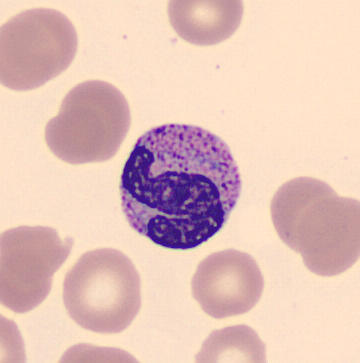 Preparation: Peripheral blood film; 360×363; single-cell crop. Impression → neutrophil (band).